Bone marrow smear:
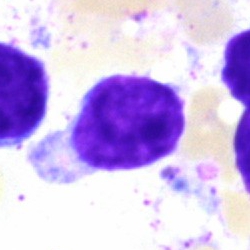Q: What is shown here?
A: Lymphocyte.